Bone marrow aspirate smear:
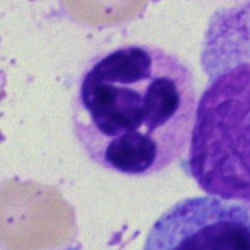
The cell shown is a polymorphonuclear neutrophil.